Field centered on one cell; bone marrow smear — 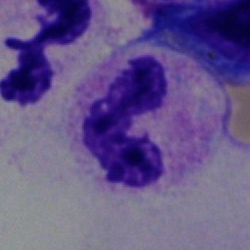

Morphological class — neutrophil (band).